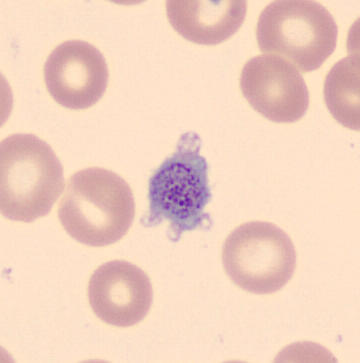

From a peripheral blood smear: a platelet (thrombocyte).